Peripheral blood smear
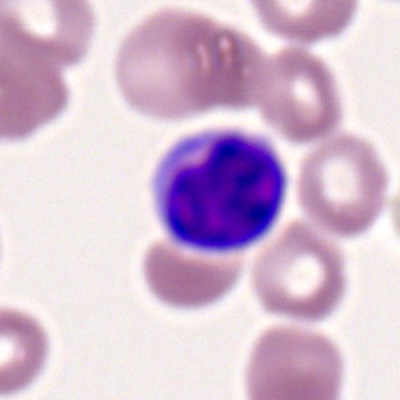

Cell type — lymphocyte.